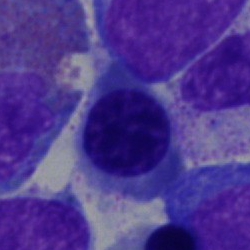An erythroblast.